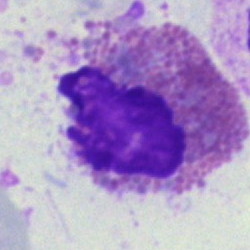 Cell at the center identified as an eosinophilic granulocyte.